Bone marrow aspirate smear — 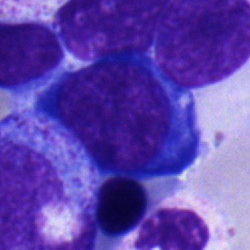

Morphology — pronormoblast.